Bone marrow aspirate smear:
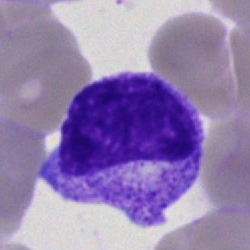

{"cell_type": "myelocyte", "lineage": "myeloid"}